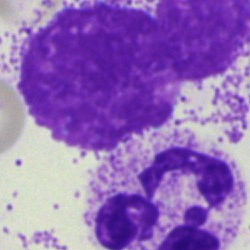 The cell type is segmented neutrophil.